Brightfield microscopy, 40× oil immersion. Bone marrow aspirate smear: 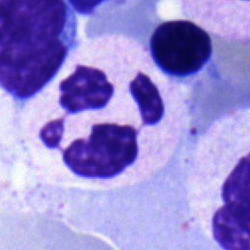This is a segmented neutrophil.